Bone marrow smear · cropped around one cell · May-Grünwald-Giemsa stain:
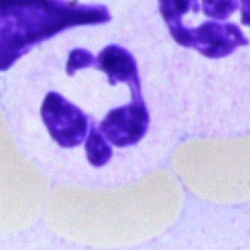 Cell type = polymorphonuclear neutrophil.